Field centered on one cell; bone marrow smear; 40× objective, oil immersion: 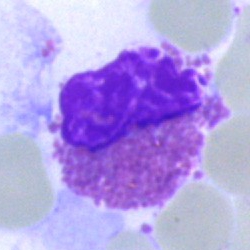

Morphological class: eosinophil.